40× objective, oil immersion; bone marrow smear; field centered on one cell: 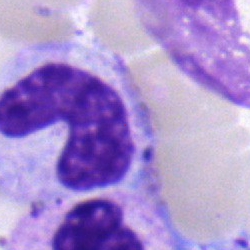The cell shown is a band-form neutrophil.